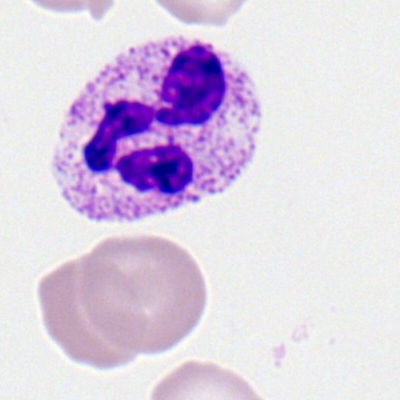
A segmented neutrophil on a peripheral blood smear.